250 by 250 pixels · bone marrow smear.
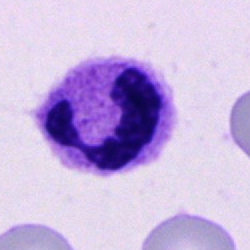
Cell = segmented neutrophil.